May-Grünwald-Giemsa stain. Bone marrow aspirate smear
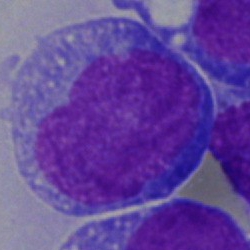

This is a blast cell.